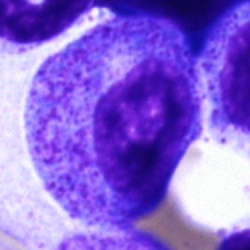Showing a progranulocyte.